Peripheral blood film · single-cell crop — 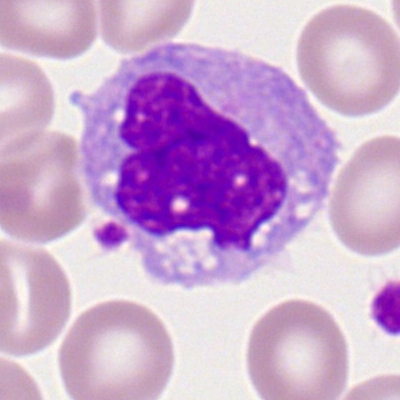

This is a monocyte.